Bone marrow aspirate smear; 250×250 px.
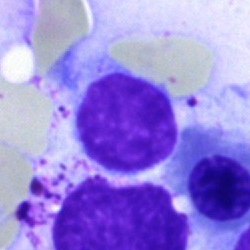

Q: What is shown here?
A: This is a lymphocyte.